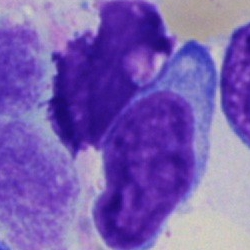
Specimen: bone marrow aspirate smear.
Morphological class: blast.